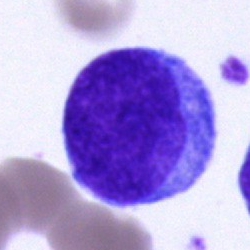

Classification: blast.